40× oil immersion · image size 250×250 · bone marrow smear:
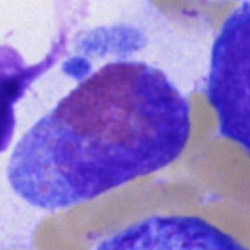
Morphology — eosinophilic granulocyte.